Bone marrow smear.
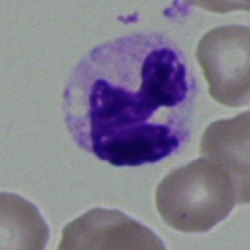
Cell = neutrophil (segmented).